Cropped around one cell; image size 250×250; bone marrow aspirate smear — 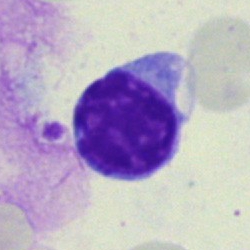

Specimen: bone marrow smear.
Morphological class: lymphocyte.